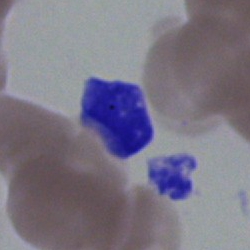

Artifact.